Bone marrow aspirate smear: 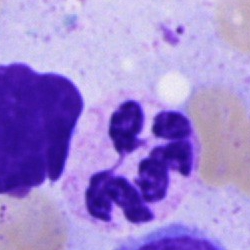Cell at the center identified as a polymorphonuclear neutrophil.